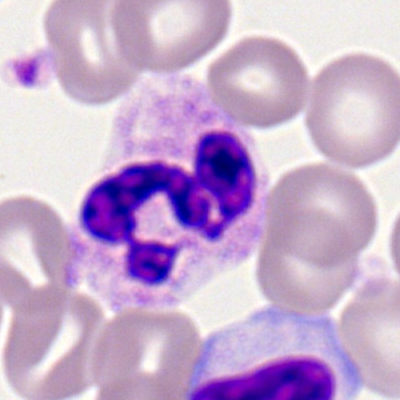A neutrophil (segmented) on a peripheral blood smear.